Bone marrow aspirate smear
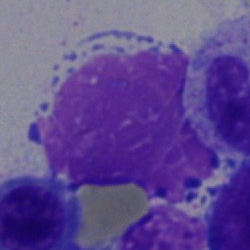 Specimen: bone marrow smear.
Cell type: artefact.